Bone marrow smear — 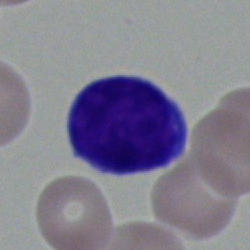Classification = lymphocyte.